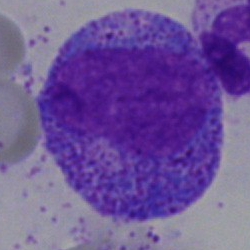

Specimen: bone marrow aspirate smear.
Cell: progranulocyte.